Peripheral blood smear · Romanowsky stain: 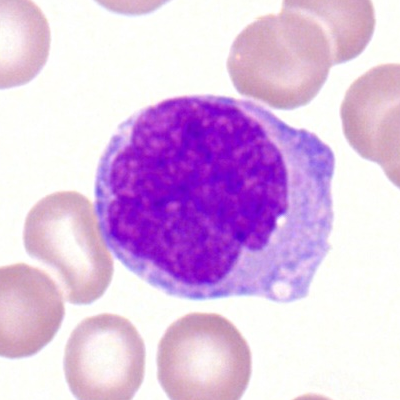

Classification — myeloblast.